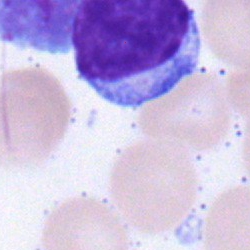
The classification is lymphocyte.